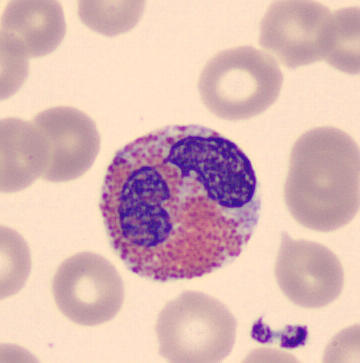

Q: What is this?
A: It is an eosinophilic granulocyte.